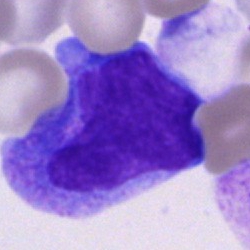The cell is promyelocyte.